Bone marrow smear — 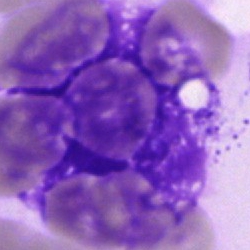

A lymphocyte.